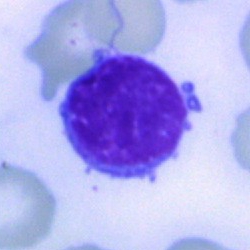
The cell shown is a lymphocyte.